Bone marrow smear; Pappenheim-stained:
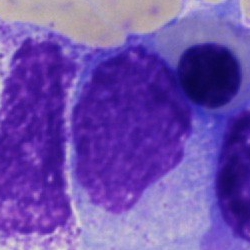This is an artifact.